Bone marrow smear
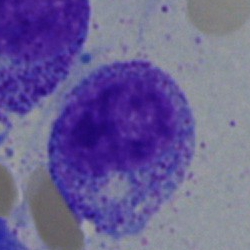 Q: What is shown here?
A: This is a myelocyte.